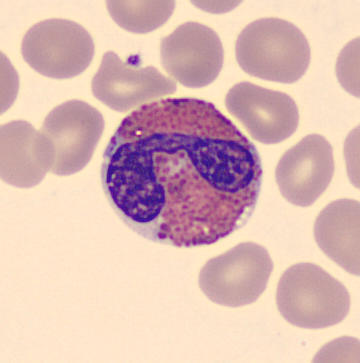
Q: What type of cell is this?
A: It is an eosinophilic granulocyte.